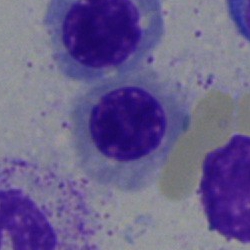
Cell type: nucleated red cell.